Bone marrow aspirate smear — 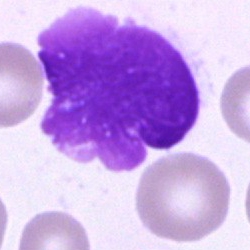

The morphological class is artefact.